MGG-stained. Bone marrow smear. Cropped around one cell.
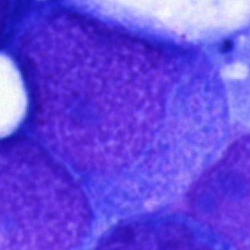
Morphology → blast.